Bone marrow aspirate smear.
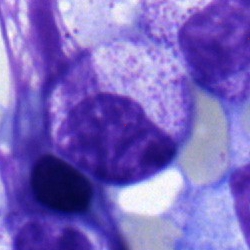Morphology consistent with a myelocyte.